Bone marrow smear
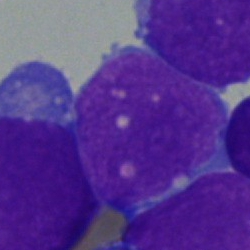

The classification is blast.